Bone marrow smear; May-Grünwald-Giemsa stain.
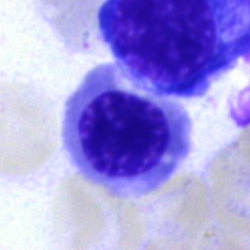Q: What is the morphological classification of this cell?
A: Normoblast.